Cropped around one cell · bone marrow aspirate smear · 40× oil immersion: 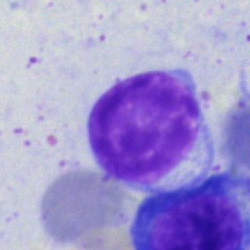Showing a lymphocyte.